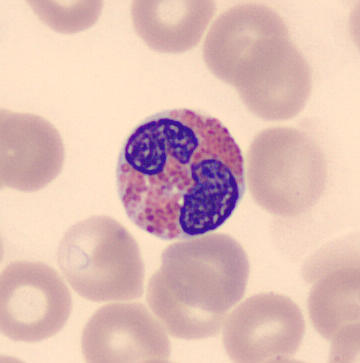

Showing an eosinophilic granulocyte.
Preparation: Peripheral blood smear.